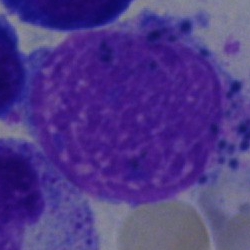 {"cell_type": "artefact"}